Bone marrow smear · MGG-stained
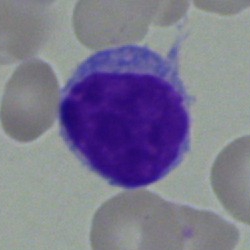
Morphology consistent with a lymphocyte.